Bone marrow aspirate smear
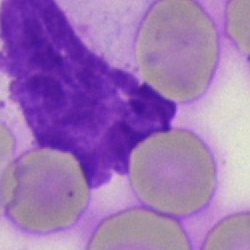

Morphological class — artefact.